Bone marrow smear
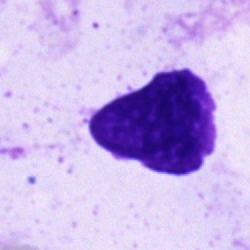 Specimen: bone marrow aspirate smear.
Cell: artefact.